Bone marrow smear. Pappenheim-stained:
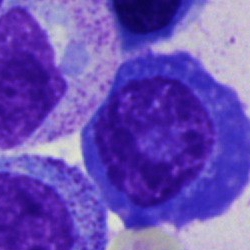
The cell is plasma cell.